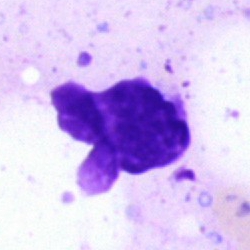

Specimen: bone marrow aspirate smear.
Cell type: artefact.